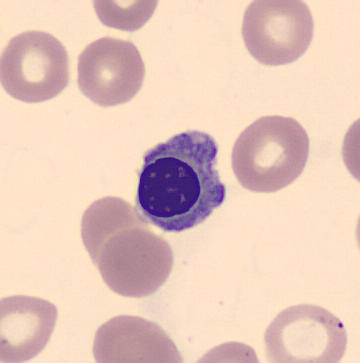 Image: Peripheral blood film · May-Grünwald-Giemsa-stained · imaged on a CellaVision DM96 analyser. Showing an erythroblast.